Bone marrow aspirate smear:
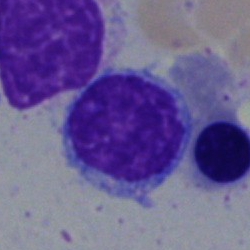This is a lymphocyte.